Cropped around one cell; 250×250; bone marrow aspirate smear — 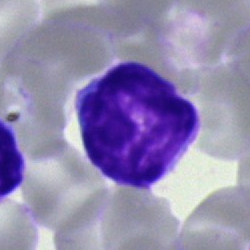A lymphocyte.